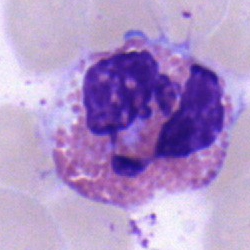 Classification — eosinophilic granulocyte.